Bone marrow smear
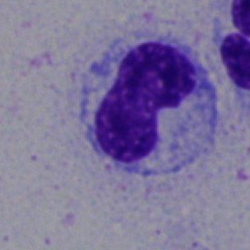Specimen: bone marrow smear.
Cell: band neutrophil.